Brightfield microscopy, 40× oil immersion · bone marrow smear: 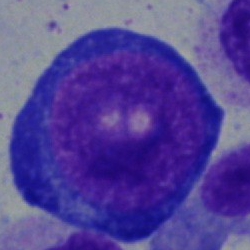

Showing a pronormoblast.